40× objective, oil immersion. Bone marrow smear
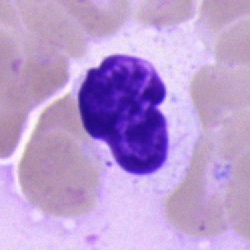
Morphology — artefact.